Bone marrow aspirate smear
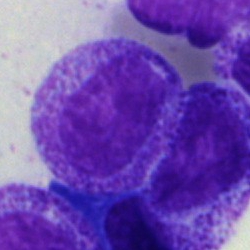
A myelocyte.